Bone marrow aspirate smear: 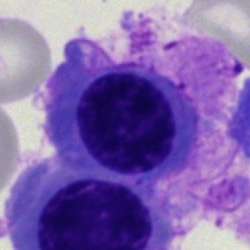 Impression — nucleated red blood cell.